Bone marrow smear — 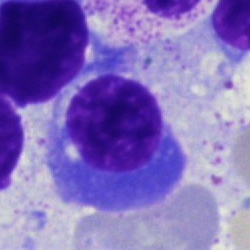 Classification: nucleated red cell.